Bone marrow smear. Field centered on one cell. May-Grünwald-Giemsa/Pappenheim stain: 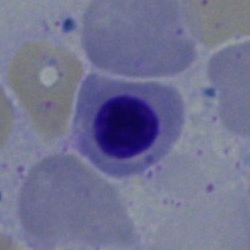

Q: What is shown here?
A: This is a nucleated red blood cell.